Bone marrow smear · field centered on one cell · 250 by 250 pixels: 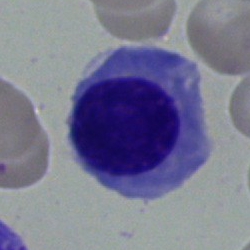Morphology consistent with a nucleated red cell.